Cell of interest centered in the field · bone marrow smear
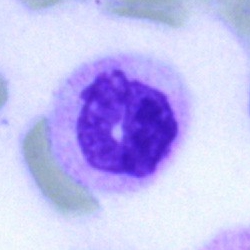

Cell type = segmented neutrophil.